Bone marrow smear: 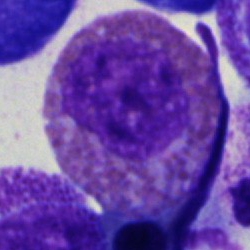 The cell shown is an eosinophilic granulocyte.